250×250 · bone marrow smear — 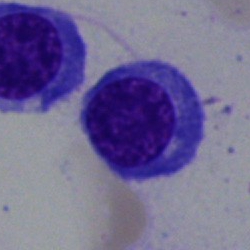Showing a nucleated red blood cell.